Peripheral blood smear — 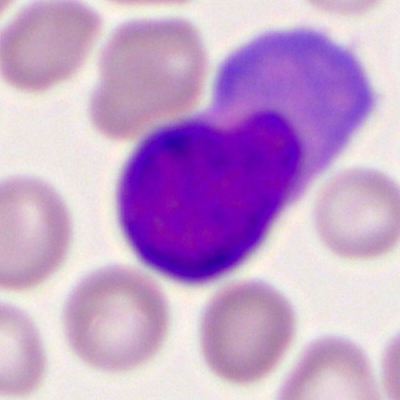

The cell is myeloid blast.